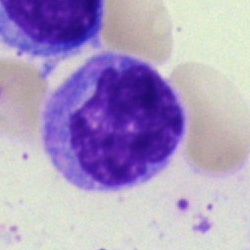

Q: What type of cell is this?
A: A monocyte.